Bone marrow aspirate smear — 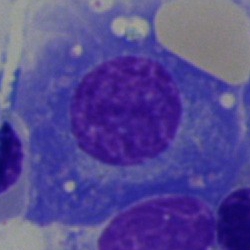Plasmacyte.